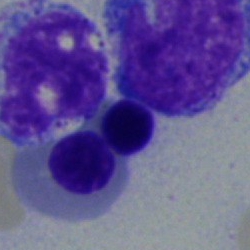

Q: What is the morphological classification of this cell?
A: It is a nucleated red cell.